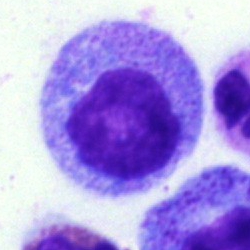

This is a myelocyte.